Bone marrow aspirate smear:
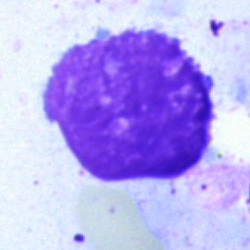
Cell type: artifact.